Image size 250×250. Bone marrow smear. Pappenheim-stained — 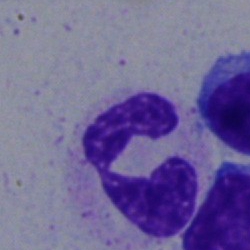 Specimen: bone marrow smear.
Cell type: segmented neutrophil.
Lineage: myeloid.